Romanowsky-type stain. Peripheral blood film. 400 by 400 pixels.
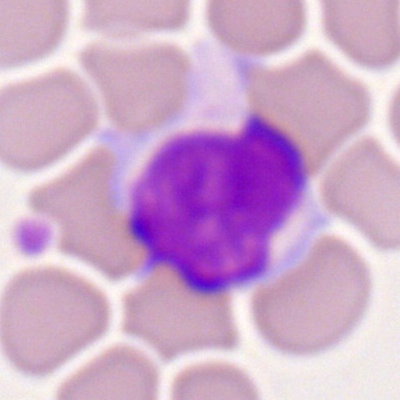 Q: What is shown here?
A: A typical lymphocyte.